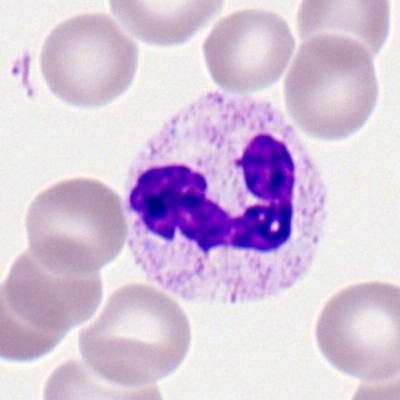 Neutrophil (segmented).